Bone marrow aspirate smear; single-cell crop; 250×250:
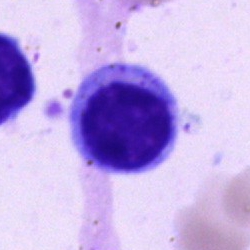

Specimen: bone marrow smear.
Cell: lymphocyte.